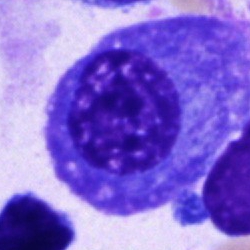 Morphology consistent with a plasma cell.